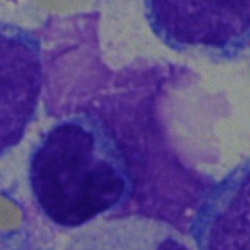Bone marrow aspirate smear, cell at the center — lymphocyte.